Bone marrow smear. 40× oil immersion — 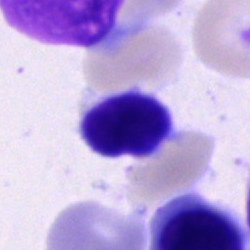 Cell — lymphocyte.